250×250; bone marrow smear
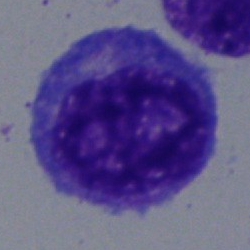
The cell shown is a progranulocyte.